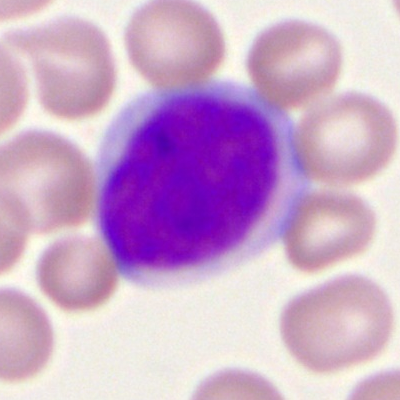Cell type — myeloid blast.